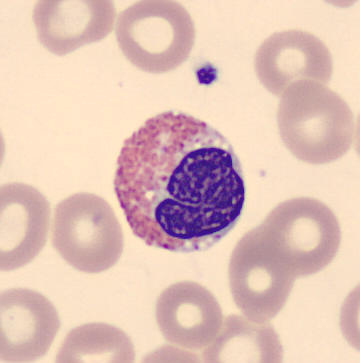Q: What is this?
A: An eosinophil.